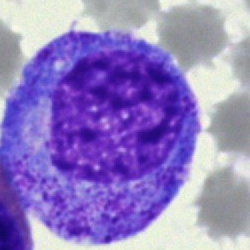Morphology → promyelocyte.